Bone marrow smear.
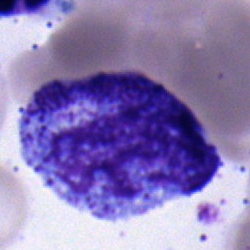

Cell = monocyte.